Bone marrow smear: 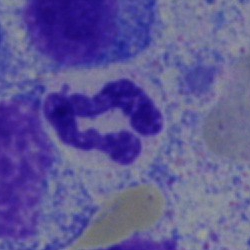Specimen: bone marrow smear.
Cell type: neutrophil (segmented).
Lineage: myeloid.